Bone marrow smear
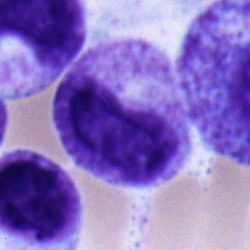

This is a metamyelocyte.